Bone marrow aspirate smear; cell of interest centered in the field; 250×250 px — 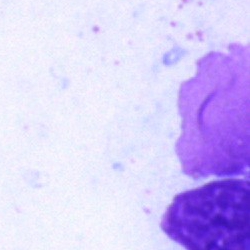

Morphology consistent with an artefact.